250 by 250 pixels; bone marrow smear
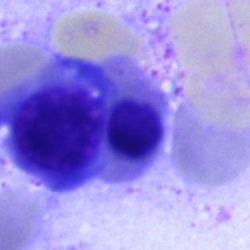

The cell is erythroblast.